Bone marrow smear
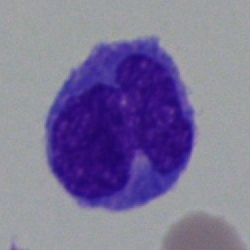 Impression → monocyte.